Bone marrow smear; May-Grünwald-Giemsa stain — 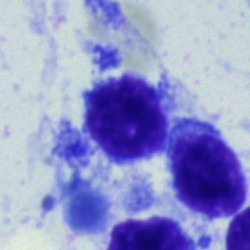

Cell type: lymphocyte.